250×250. Bone marrow aspirate smear. May-Grünwald-Giemsa/Pappenheim stain
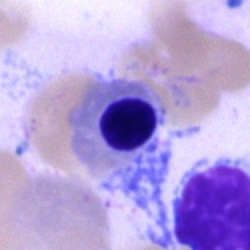Morphology — nucleated red cell.